Bone marrow smear — 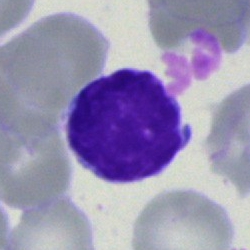

Specimen: bone marrow smear.
Morphological class: lymphocyte.
Lineage: lymphoid.